Bone marrow aspirate smear
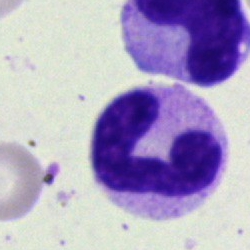

The cell shown is a band-form neutrophil.